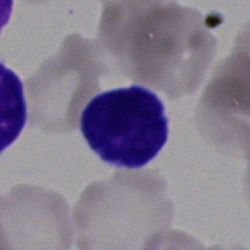{"cell_type": "lymphocyte"}